250×250 px; bone marrow smear — 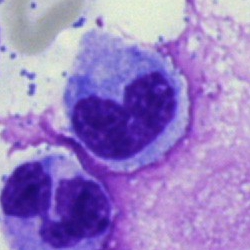 Morphology — metamyelocyte.